Bone marrow smear.
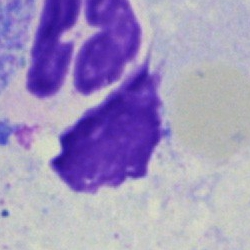 An artefact.